Bone marrow aspirate smear. Single-cell crop. 40× objective, oil immersion: 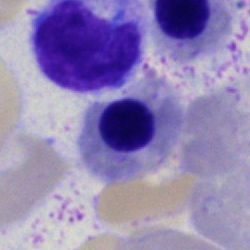This is a nucleated red blood cell.